Bone marrow aspirate smear. 40× oil immersion — 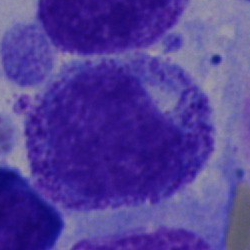
Q: Identify the cell.
A: It is a promyelocyte.